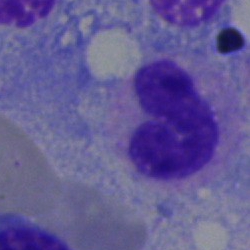
Classification — band neutrophil.